40× objective, oil immersion; cell of interest centered in the field; bone marrow smear
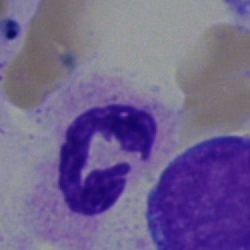Cell type: segmented neutrophil.